40× objective, oil immersion. Bone marrow smear. Pappenheim-stained: 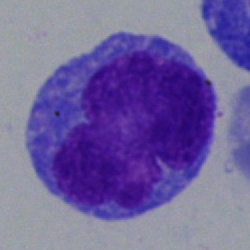 A blast cell.